Bone marrow aspirate smear: 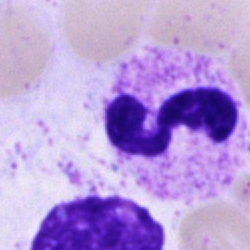

This is a segmented neutrophil.